250×250 px · bone marrow aspirate smear — 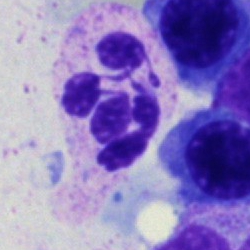

Showing a neutrophil (segmented).